Bone marrow aspirate smear:
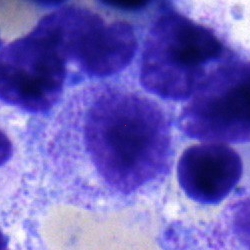Morphology — myelocyte.